Peripheral blood film.
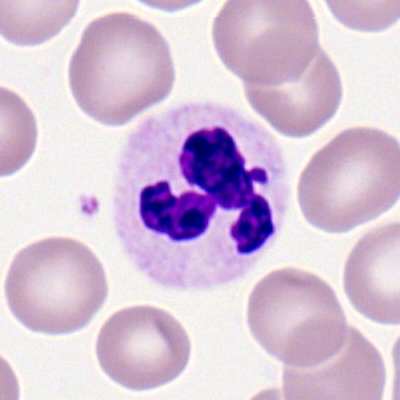

Impression — polymorphonuclear neutrophil.